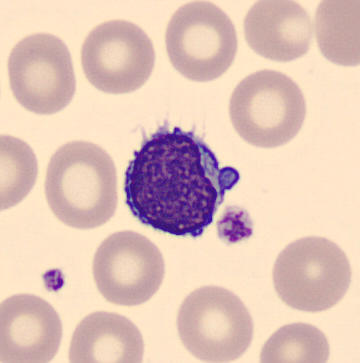
From a peripheral blood smear: a lymphocyte.